Bone marrow smear; May-Grünwald-Giemsa stain; 250×250:
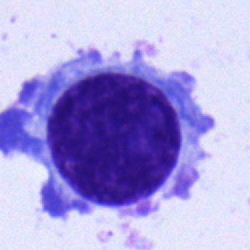

Morphology consistent with a plasma cell.